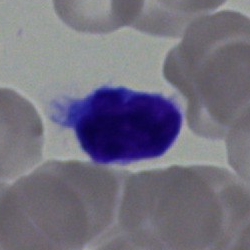Morphological class: lymphocyte.